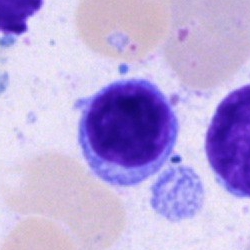Impression — lymphocyte.